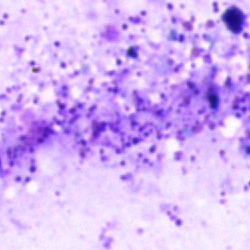 Single-cell crop from a bone marrow smear: artefact.